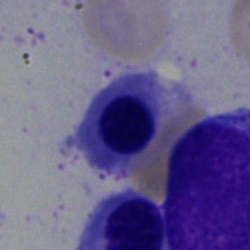Showing a normoblast.